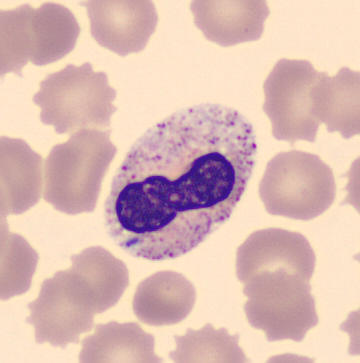

The cell is neutrophil (band).
Acquisition: Peripheral blood smear.